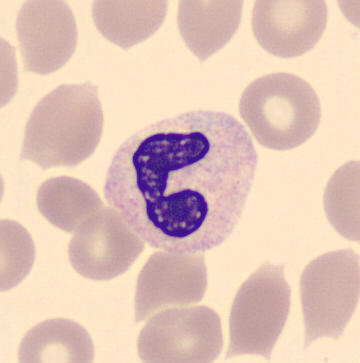

The cell type is polymorphonuclear neutrophil.